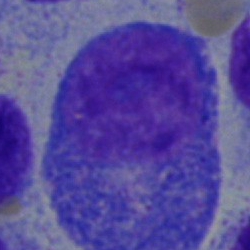 Showing a promyelocyte.